Bone marrow smear.
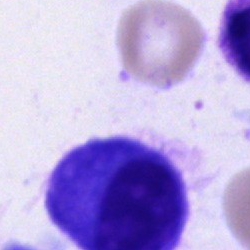Morphology consistent with a plasma cell.